Bone marrow smear
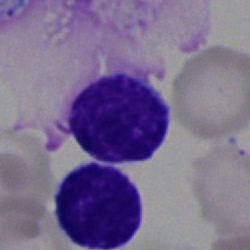
{"cell_type": "lymphocyte"}